Bone marrow smear; field centered on one cell.
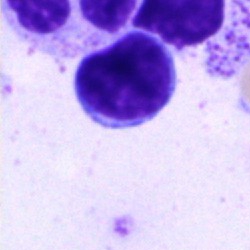
Lymphocyte.